Bone marrow smear
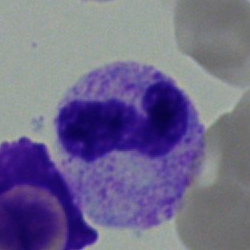 {"cell_type": "band-form neutrophil", "lineage": "myeloid"}